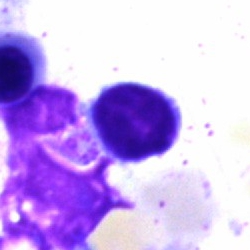Specimen: bone marrow aspirate smear.
Classification: lymphocyte.